Romanowsky-stained · 100× oil immersion, 14.14 px/µm · peripheral blood smear.
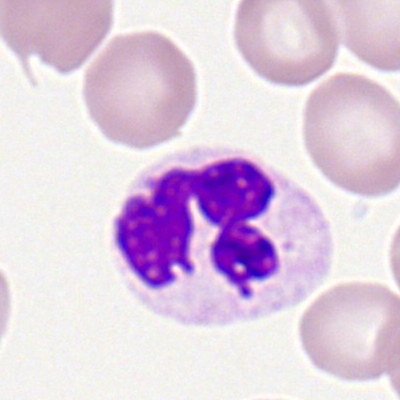 Showing a segmented neutrophil.